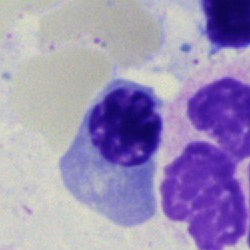
The morphological class is erythroblast.